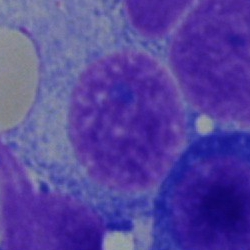
Impression — plasma cell.